Bone marrow aspirate smear:
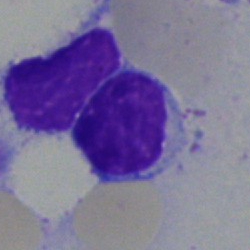 The cell type is lymphocyte.